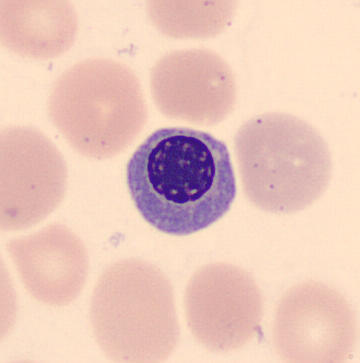

The cell type is erythroblast. Acquisition: 360×363. May Grünwald-Giemsa stain. Peripheral blood film.